Cropped around one cell · bone marrow aspirate smear: 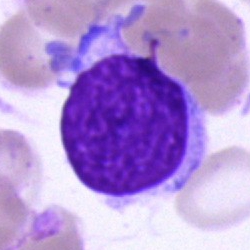 Cell — unidentifiable cell.